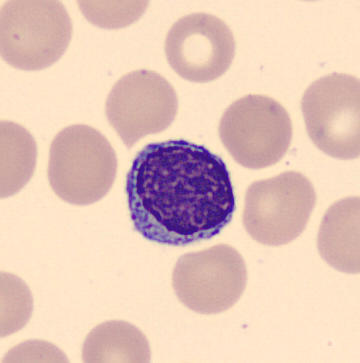
Cell = lymphocyte.